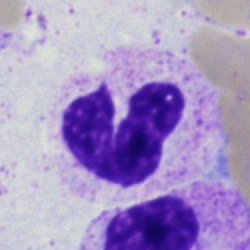
Stab cell.